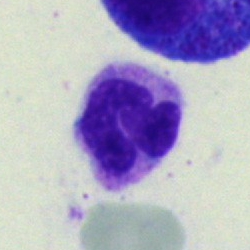
Classification = segmented neutrophil.